Bone marrow aspirate smear. Pappenheim-stained. Brightfield microscopy, 40× oil immersion:
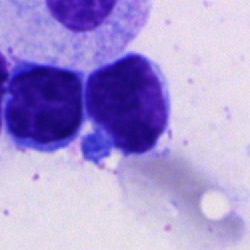
Morphology → lymphocyte.